Bone marrow aspirate smear
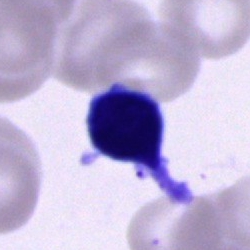
Specimen: bone marrow aspirate smear.
Classification: lymphocyte.
Lineage: lymphoid.